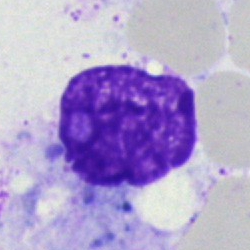

An artifact on a bone marrow smear.